Bone marrow aspirate smear
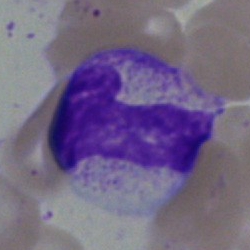
Specimen: bone marrow aspirate smear.
Cell type: neutrophil (band).